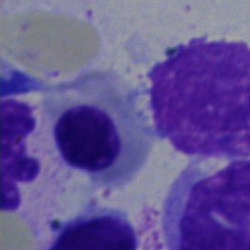 Morphology — nucleated red cell.